May-Grünwald-Giemsa stain · bone marrow aspirate smear
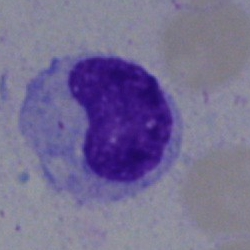Q: What is the morphological classification of this cell?
A: Metamyelocyte.